Bone marrow smear: 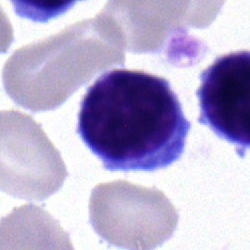 Impression — lymphocyte.